Cell of interest centered in the field. Peripheral blood film. 360 by 363 pixels
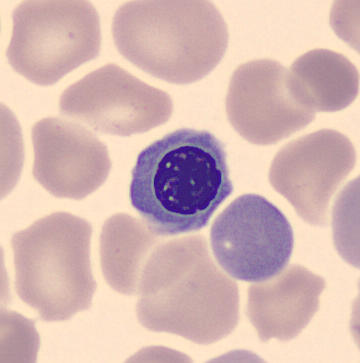

Classification: nucleated red cell.